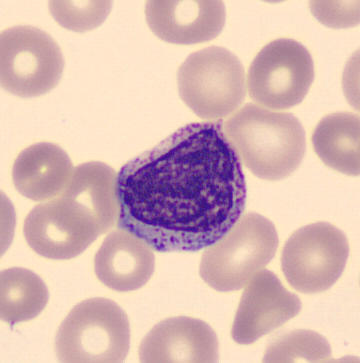
Preparation: Imaged on a CellaVision DM96 analyser; peripheral blood smear; field centered on one cell.

Cell type = myelocyte.